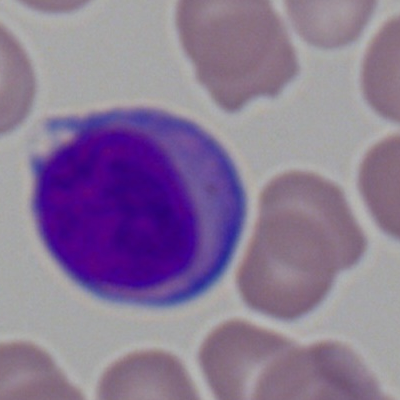This is a myeloid blast.